May-Grünwald-Giemsa stain. Bone marrow smear:
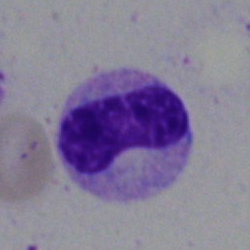
Morphology → band neutrophil.